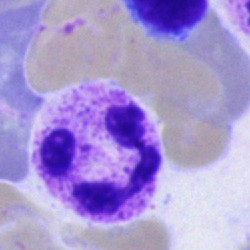The classification is polymorphonuclear neutrophil.